Bone marrow smear:
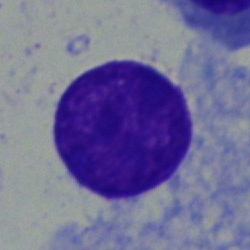Q: What is shown here?
A: It is an artifact.